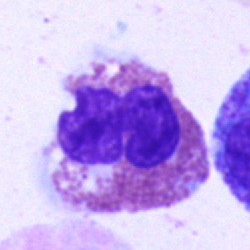
Morphological class — eosinophilic granulocyte.